Bone marrow smear; single-cell crop.
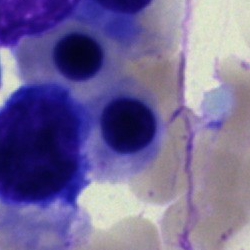

Impression — nucleated red blood cell.